Bone marrow aspirate smear · May-Grünwald-Giemsa/Pappenheim stain · single-cell crop: 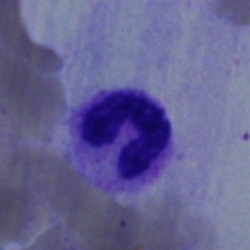

The morphological class is band-form neutrophil.